Bone marrow aspirate smear
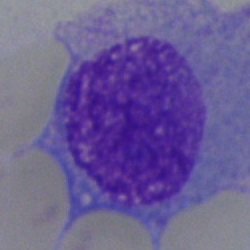 Classification: plasmacyte.